Bone marrow smear
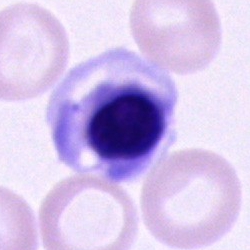The cell shown is an erythroblast.